Bone marrow aspirate smear — 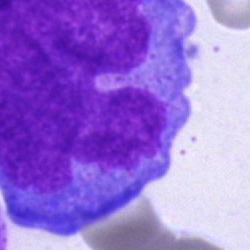Specimen: bone marrow aspirate smear.
Morphological class: blast.